Field centered on one cell; bone marrow aspirate smear; brightfield, 40× oil-immersion objective: 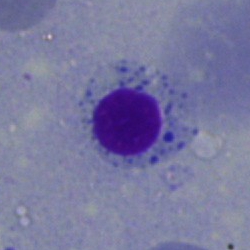 Showing a nucleated red cell.